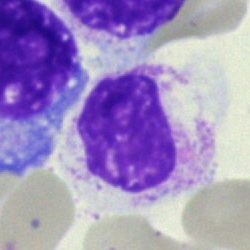 Q: Which cell type is shown here?
A: Metamyelocyte.